Bone marrow aspirate smear — 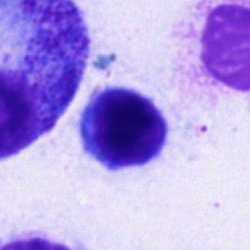
Specimen: bone marrow aspirate smear.
Morphological class: lymphocyte.
Lineage: lymphoid.